Bone marrow aspirate smear:
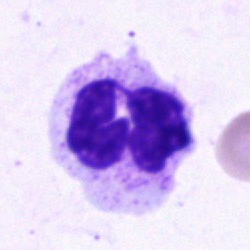This is a neutrophil (segmented).